Bone marrow aspirate smear.
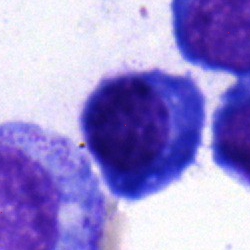
A nucleated red cell.